Cropped around one cell · peripheral blood smear: 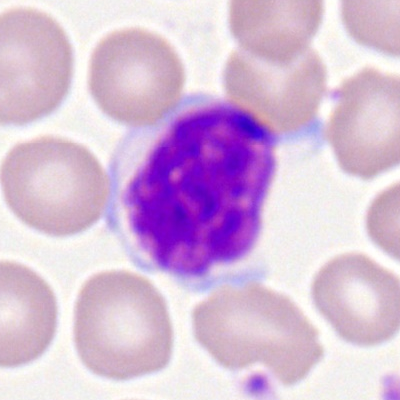
Cell type = lymphocyte.